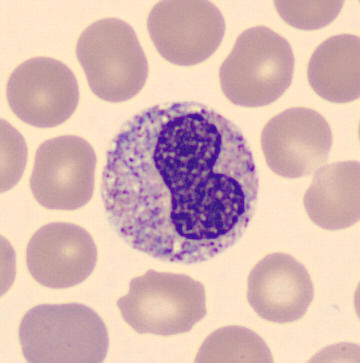Cell type — metamyelocyte.
Preparation: Peripheral blood film.